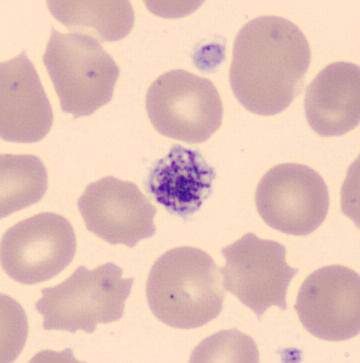Cell type = thrombocyte. Preparation: MGG-stained · peripheral blood smear.